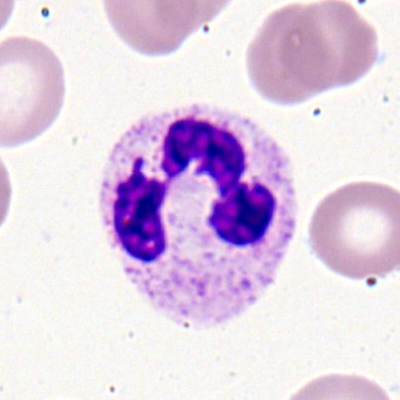

Peripheral blood smear showing a neutrophil (segmented).